Bone marrow aspirate smear; 40× objective, oil immersion: 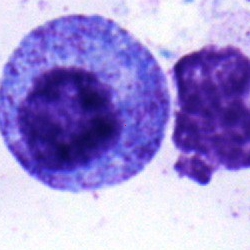Q: Which cell type is shown here?
A: This is a promyelocyte.